Romanowsky-type stain; 100× objective, oil immersion; peripheral blood film — 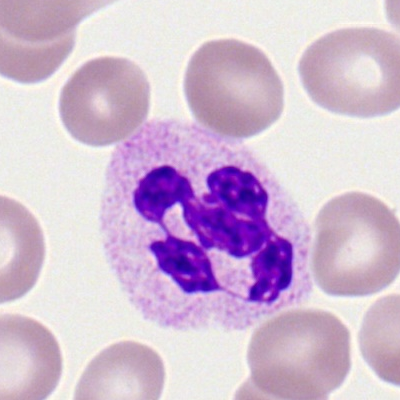The cell shown is a segmented neutrophil.